Peripheral blood film · Romanowsky-stained · image size 400×400 — 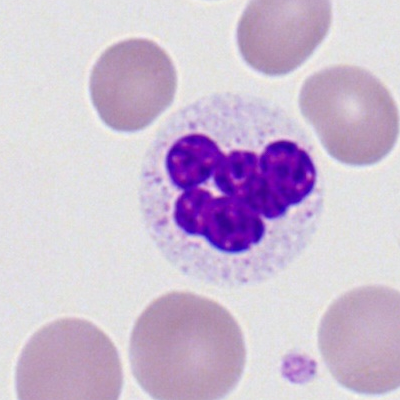
Classification: polymorphonuclear neutrophil.